Bone marrow smear:
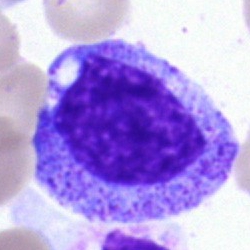 The cell shown is a promyelocyte.